Bone marrow aspirate smear · 250×250.
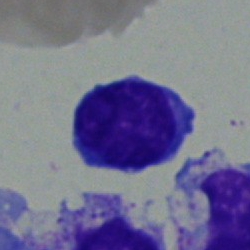

Cell = lymphocyte.